Peripheral blood film — 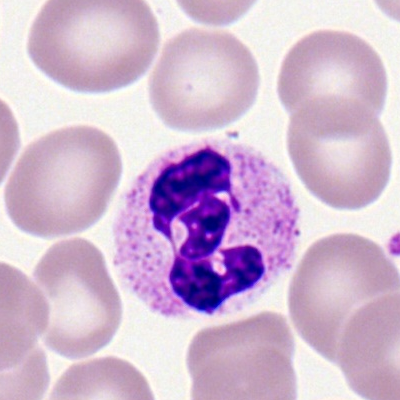

Showing a neutrophil (segmented).